400×400 px. Peripheral blood film:
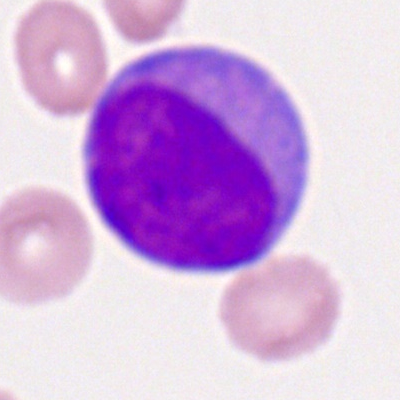The cell shown is a myeloid blast.